Bone marrow smear:
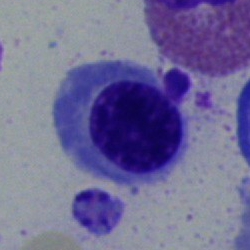 Specimen: bone marrow smear.
Cell type: nucleated red blood cell.
Lineage: erythroid.